Bone marrow aspirate smear:
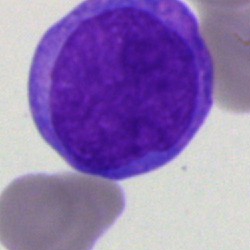

Morphology → blast.